Brightfield microscopy, 40× oil immersion · cropped around one cell · bone marrow aspirate smear — 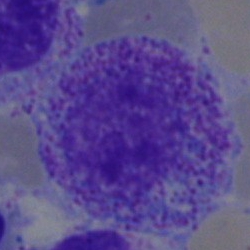

Cell at the center identified as a myelocyte.